250 by 250 pixels. Bone marrow aspirate smear — 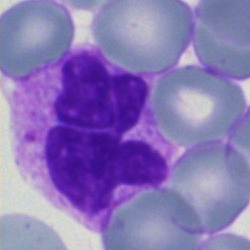Q: Which cell type is shown here?
A: It is a neutrophil (segmented).